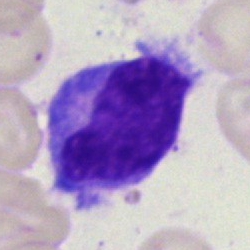

Morphology consistent with a lymphocyte.